May-Grünwald-Giemsa stain. Brightfield microscopy, 40× oil immersion. Bone marrow smear: 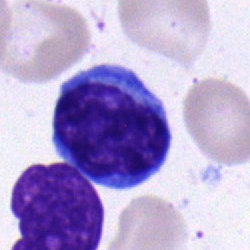 The classification is myelocyte.